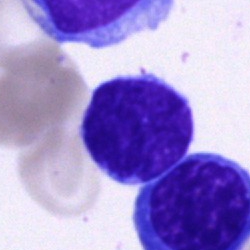 Specimen: bone marrow aspirate smear.
Classification: lymphocyte.